Bone marrow aspirate smear. Pappenheim-stained.
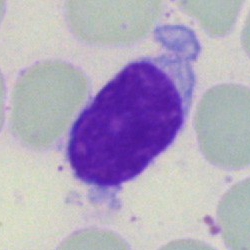

Morphology → lymphocyte.